Bone marrow aspirate smear
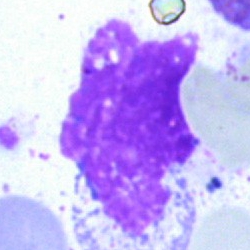

Specimen: bone marrow aspirate smear.
Cell: artefact.